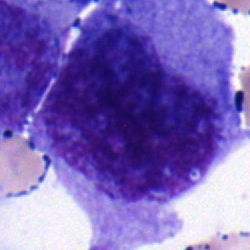

Q: What is shown here?
A: This is a blast.